Field centered on one cell; peripheral blood smear; M8 digital microscope (Precipoint), 100× oil immersion
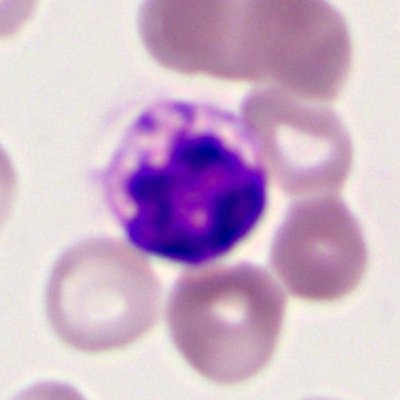 Q: What cell is this?
A: This is a segmented neutrophil.